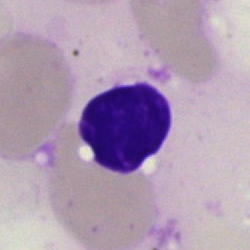

Morphology → artifact.